Bone marrow smear; brightfield microscopy, 40× oil immersion.
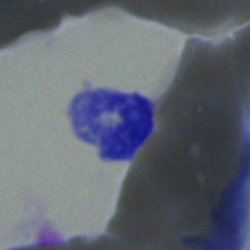 Q: What is shown here?
A: This is an artifact.